Bone marrow smear
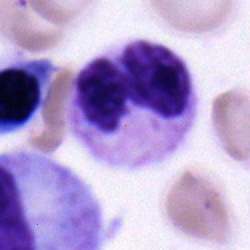

Specimen: bone marrow smear.
Cell: polymorphonuclear neutrophil.
Lineage: myeloid.